Bone marrow aspirate smear.
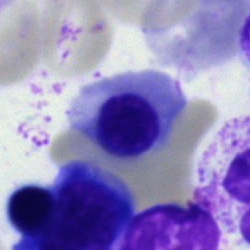This is a nucleated red cell.